Bone marrow aspirate smear. 250×250.
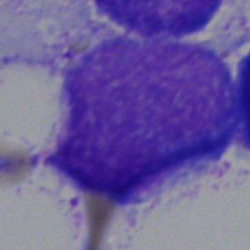
Cell type = artifact.